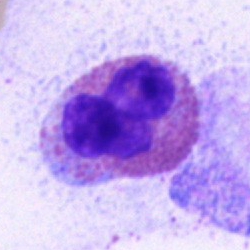
An eosinophil.